MGG-stained. Bone marrow smear.
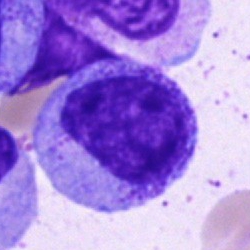

Cell — promyelocyte.